40× objective, oil immersion; bone marrow aspirate smear; MGG-stained
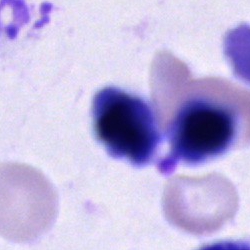

Cell = unidentifiable cell.